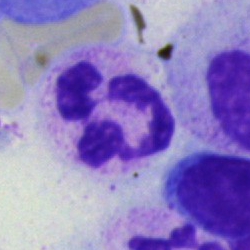

Morphological class: polymorphonuclear neutrophil.